Peripheral blood smear:
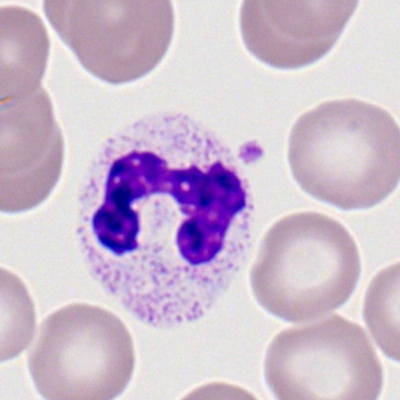Morphology consistent with a polymorphonuclear neutrophil.